Cropped around one cell; bone marrow smear: 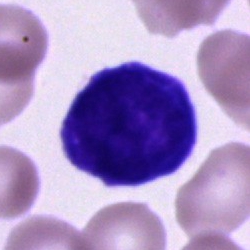 Specimen: bone marrow smear.
Cell: unidentifiable cell.